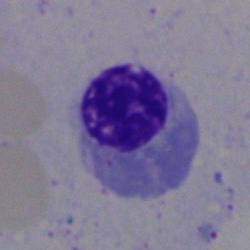 Showing an erythroblast.